Bone marrow aspirate smear: 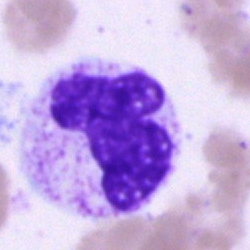
The classification is neutrophil (segmented).